Bone marrow aspirate smear
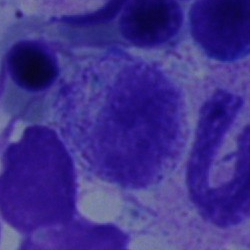 {"cell_type": "myelocyte", "lineage": "myeloid"}